250×250 px. Bone marrow smear.
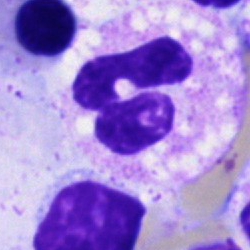
Impression → polymorphonuclear neutrophil.